Bone marrow aspirate smear; brightfield microscopy, 40× oil immersion; cropped around one cell — 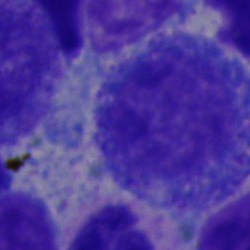Progranulocyte.